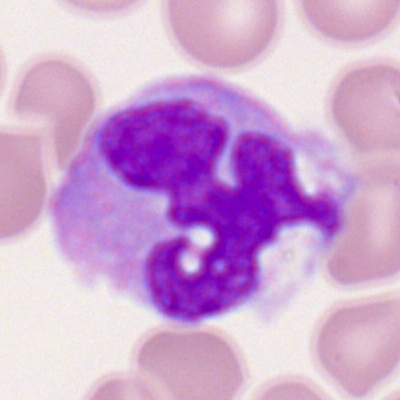
Q: Which cell type is shown here?
A: This is a monocyte.